Bone marrow smear: 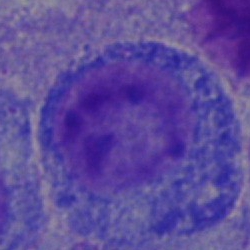
This is a promyelocyte.